Bone marrow aspirate smear.
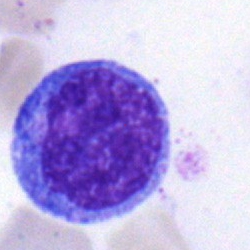The cell type is monocyte.